MGG-stained. Bone marrow smear. Cropped around one cell — 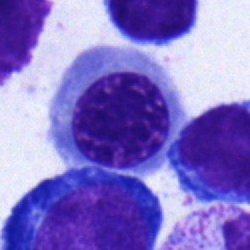

Morphological class — normoblast.